Bone marrow smear: 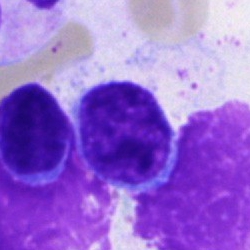 Morphology — lymphocyte.